May-Grünwald-Giemsa/Pappenheim stain; image size 250×250; bone marrow smear
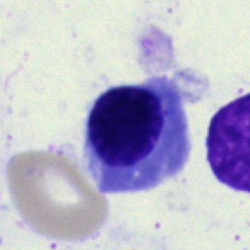
Specimen: bone marrow aspirate smear.
Morphological class: nucleated red cell.
Lineage: erythroid.